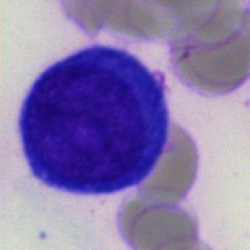The cell shown is a blast.